Bone marrow smear; May-Grünwald-Giemsa/Pappenheim stain: 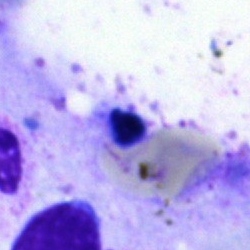
Q: What is shown here?
A: Artefact.